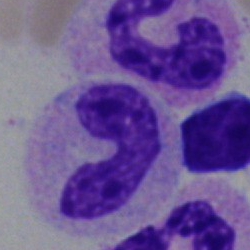Q: What cell is this?
A: A band-form neutrophil.